Bone marrow aspirate smear: 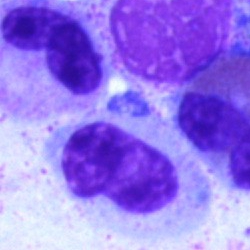
Specimen: bone marrow smear.
Morphological class: band-form neutrophil.
Lineage: myeloid.